Bone marrow smear; field centered on one cell; 40× objective, oil immersion
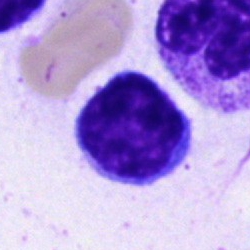Cell type: lymphocyte.